Bone marrow smear · single-cell crop · 250×250 px:
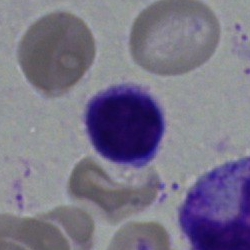

A lymphocyte.